Bone marrow smear — 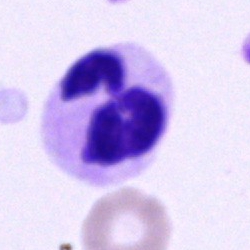 {"cell_type": "segmented neutrophil", "lineage": "myeloid"}